Peripheral blood smear · Romanowsky-stained — 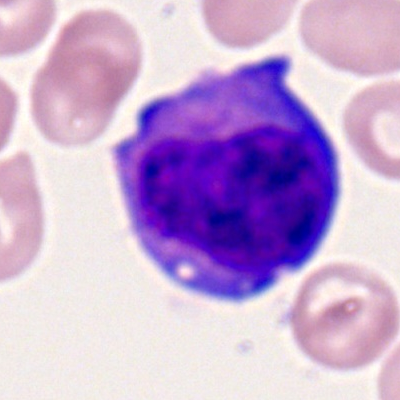
Cell at the center identified as a myeloblast.